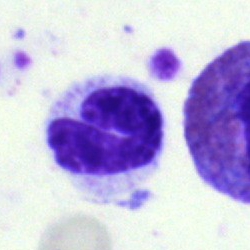

Morphology → band-form neutrophil.